Bone marrow aspirate smear. MGG-stained. Field centered on one cell
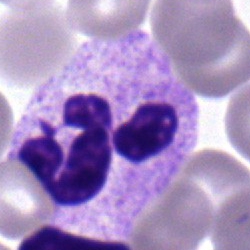Cell type: segmented neutrophil.